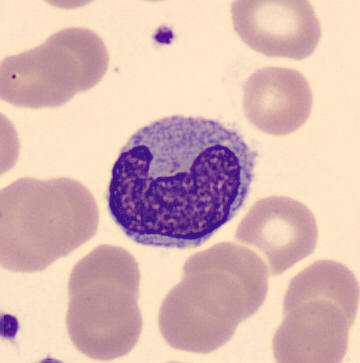
Cell type: monocyte.